Bone marrow smear; May-Grünwald-Giemsa stain; single-cell crop.
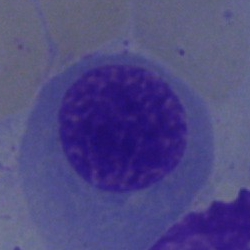Cell type: erythroblast.